MGG-stained. 40× objective, oil immersion. Bone marrow aspirate smear.
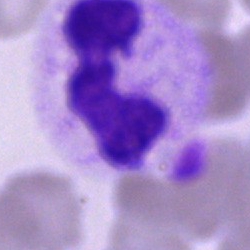

{"cell_type": "segmented neutrophil", "lineage": "myeloid"}